Bone marrow smear — 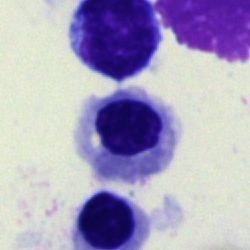Showing a normoblast.